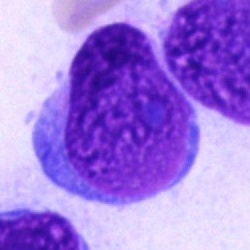 Unidentifiable cell.